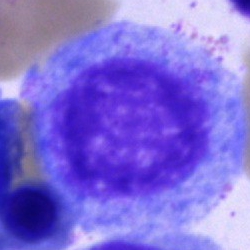
Classification: progranulocyte.